Bone marrow aspirate smear; cell of interest centered in the field:
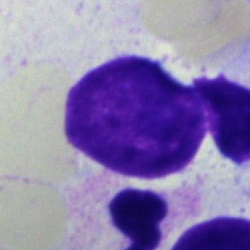

Q: What is shown here?
A: An artefact.